Peripheral blood smear
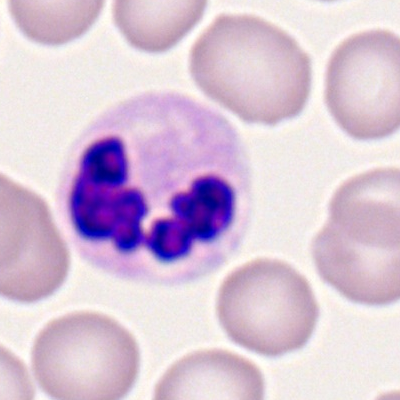 Segmented neutrophil.